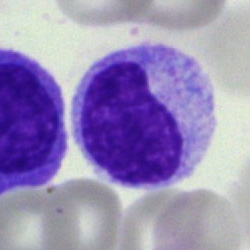 Impression → myelocyte.